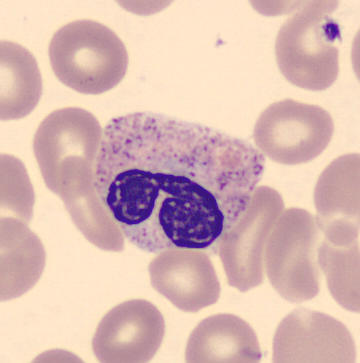

Q: What is the morphological classification of this cell?
A: This is a segmented neutrophil.

Peripheral blood smear.